Bone marrow smear: 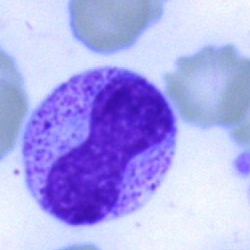 Q: Identify the cell.
A: This is a band-form neutrophil.